Bone marrow smear · brightfield, 40× oil-immersion objective.
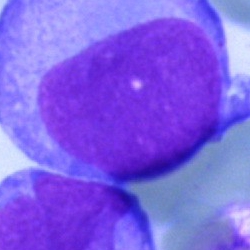This is a blast.